Bone marrow smear:
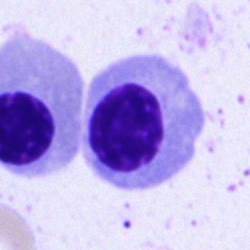Showing a nucleated red blood cell.